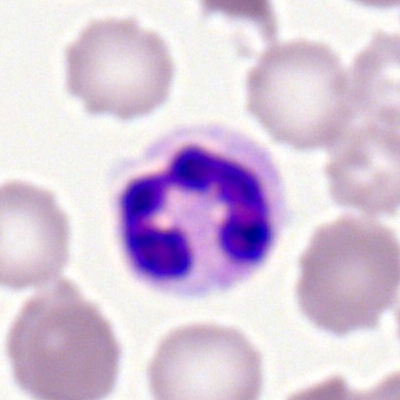
The cell is segmented neutrophil.